Bone marrow aspirate smear. Cropped around one cell:
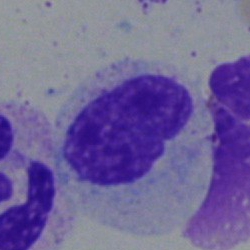

Specimen: bone marrow aspirate smear.
Classification: metamyelocyte.